Bone marrow smear: 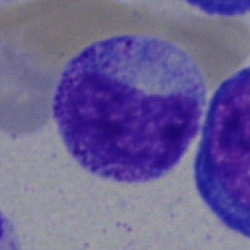
Q: What cell is this?
A: This is a metamyelocyte.